Bone marrow aspirate smear.
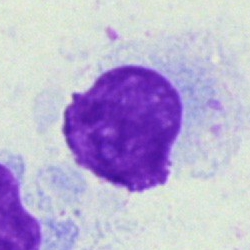Q: Identify the cell.
A: Hairy cell.